Peripheral blood smear · brightfield, 100× oil-immersion objective · Romanowsky-stained
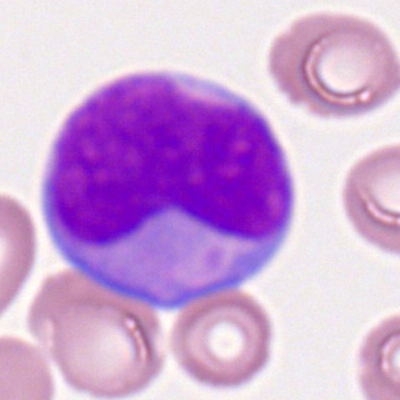

Morphology → myeloid blast.